May-Grünwald-Giemsa stain · bone marrow aspirate smear — 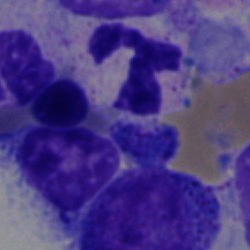

The classification is segmented neutrophil.